Bone marrow aspirate smear:
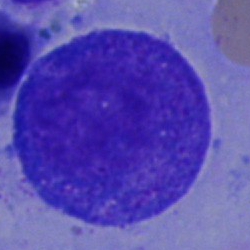
Q: What type of cell is this?
A: This is a progranulocyte.